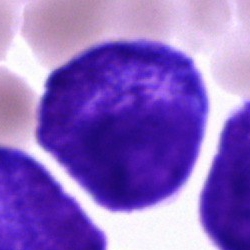 Q: Identify the cell.
A: A blast cell.